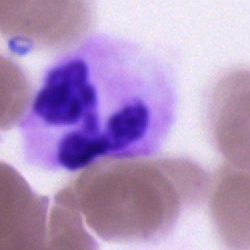 This is a neutrophil (segmented).